Bone marrow aspirate smear
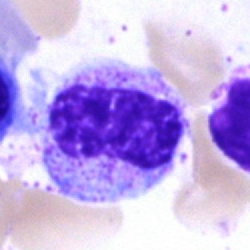
A band-form neutrophil.